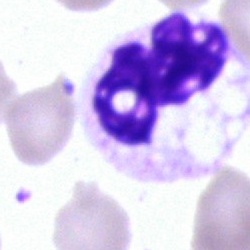{"cell_type": "neutrophil (segmented)"}